Bone marrow aspirate smear
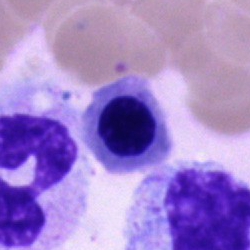
Specimen: bone marrow smear.
Cell type: nucleated red blood cell.
Lineage: erythroid.